Peripheral blood smear; 100× objective, oil immersion — 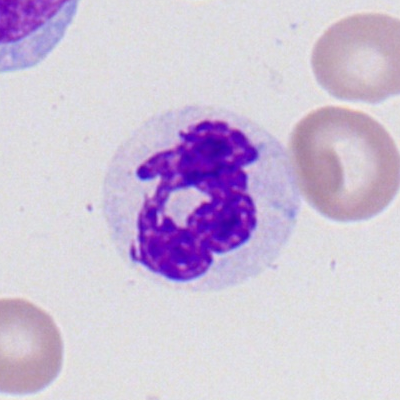

{"cell_type": "neutrophil (segmented)"}